Bone marrow aspirate smear:
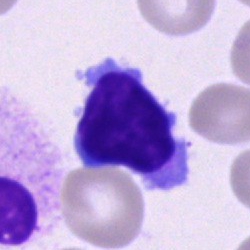
Specimen: bone marrow aspirate smear.
Classification: lymphocyte.
Lineage: lymphoid.